Peripheral blood smear — 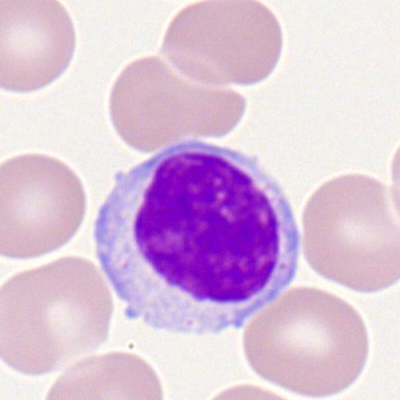

Typical lymphocyte.